Peripheral blood smear.
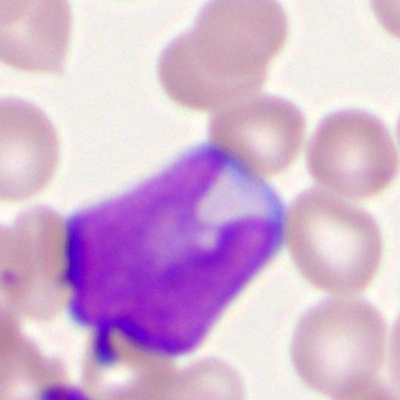
The cell shown is a myeloblast.